Bone marrow aspirate smear
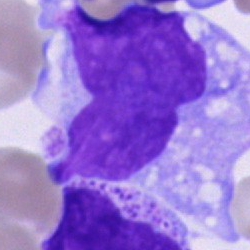Cell — monocyte.